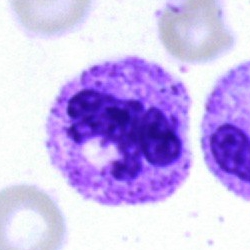

Bone marrow smear showing a neutrophil (segmented).